Bone marrow aspirate smear:
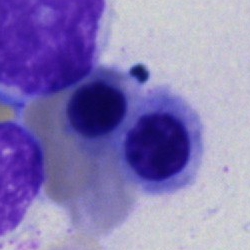Normoblast.